Bone marrow smear: 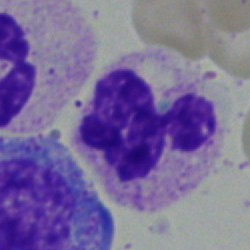
The cell shown is a neutrophil (segmented).